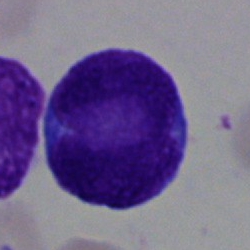Bone marrow aspirate smear, cell at the center — blast cell.